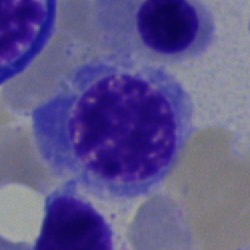

Morphological class = erythroblast.